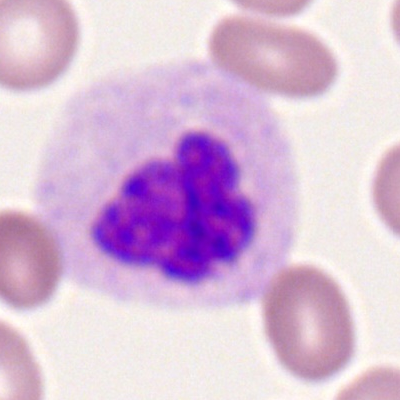 Morphology — polymorphonuclear neutrophil.